Bone marrow aspirate smear.
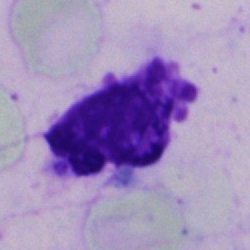Specimen: bone marrow aspirate smear.
Morphological class: artefact.